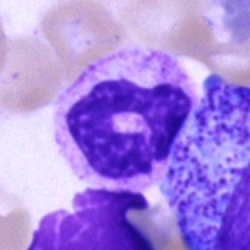Specimen: bone marrow aspirate smear.
Morphological class: polymorphonuclear neutrophil.
Lineage: myeloid.